40× objective, oil immersion; bone marrow smear: 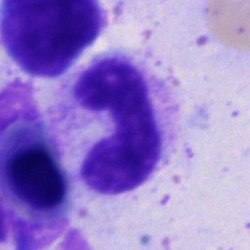The morphological class is stab cell.